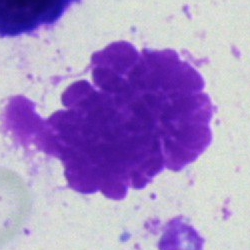 Q: What is shown here?
A: This is an artefact.